Bone marrow smear. May-Grünwald-Giemsa/Pappenheim stain — 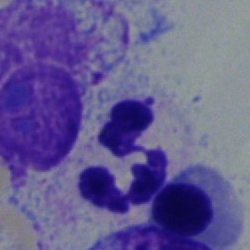Specimen: bone marrow aspirate smear.
Classification: polymorphonuclear neutrophil.
Lineage: myeloid.